40× oil immersion · bone marrow aspirate smear · cropped around one cell:
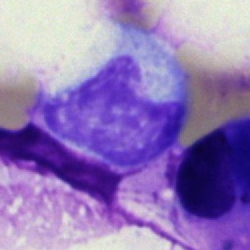Showing a metamyelocyte.